Peripheral blood film · CellaVision DM96.
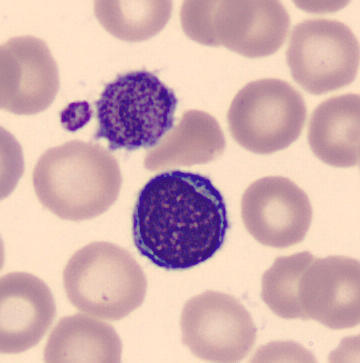Morphological class: lymphocyte.